Bone marrow smear:
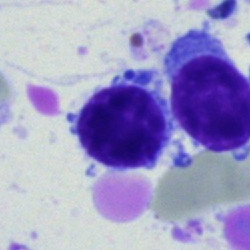 Morphological class = lymphocyte.